Bone marrow smear.
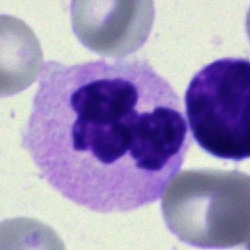Impression → segmented neutrophil.